Bone marrow smear: 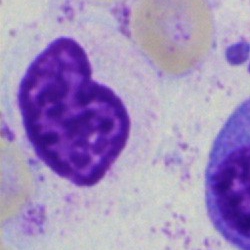

Showing an artifact.